Bone marrow smear.
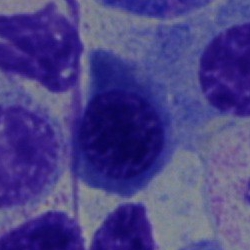

Nucleated red blood cell.